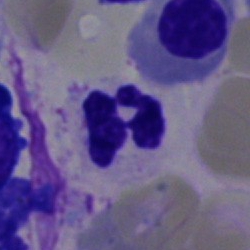
Q: What is shown here?
A: It is a neutrophil (segmented).